May-Grünwald-Giemsa stain; bone marrow smear.
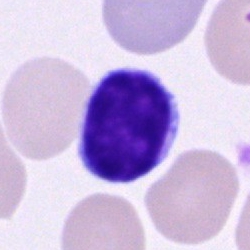 The cell type is lymphocyte.